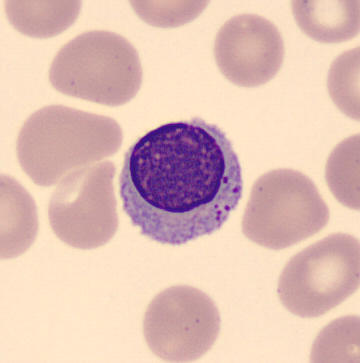
Cell — lymphocyte. Image: Peripheral blood film; field centered on one cell.